Bone marrow aspirate smear · brightfield microscopy, 40× oil immersion.
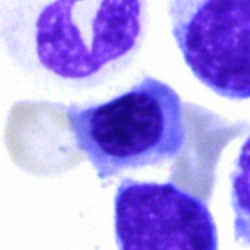
Specimen: bone marrow aspirate smear.
Cell type: erythroblast.